Bone marrow smear — 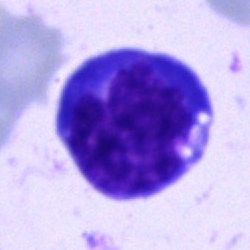Cell at the center identified as a blast.